Peripheral blood smear — 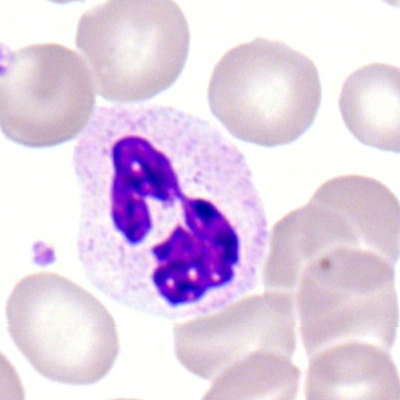 Morphology consistent with a neutrophil (segmented).